Bone marrow aspirate smear.
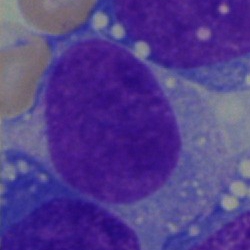

Cell at the center identified as a blast.